Bone marrow aspirate smear · May-Grünwald-Giemsa stain: 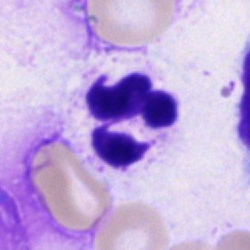 Impression → segmented neutrophil.